Field centered on one cell · bone marrow aspirate smear
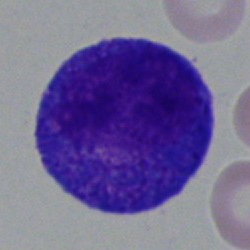
Q: What is shown here?
A: Progranulocyte.